Bone marrow smear; cropped around one cell; brightfield, 40× oil-immersion objective
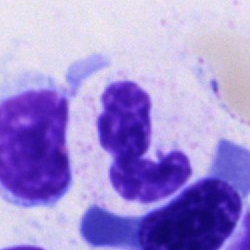
Polymorphonuclear neutrophil.